Bone marrow smear: 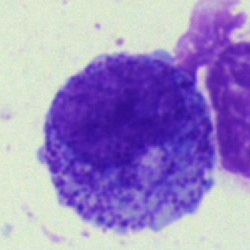
Specimen: bone marrow aspirate smear.
Cell: promyelocyte.
Lineage: myeloid.